Bone marrow aspirate smear — 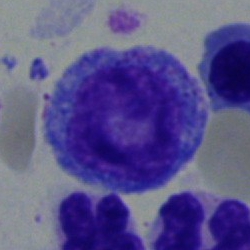

This is a promyelocyte.